Brightfield, 40× oil-immersion objective. Bone marrow aspirate smear
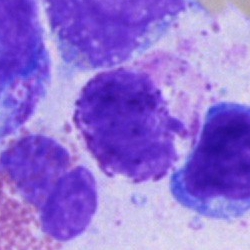

Showing an unidentifiable cell.